Bone marrow smear. Image size 250×250
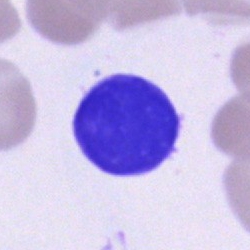
The classification is artifact.